Peripheral blood film. 100× oil immersion, 14.14 px/µm
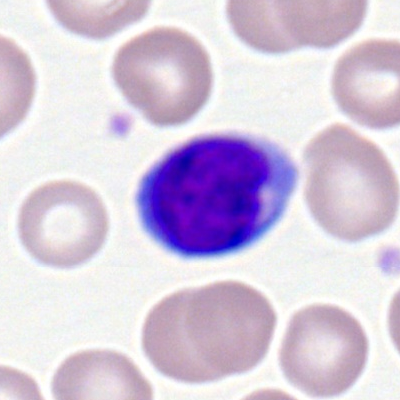Impression → typical lymphocyte.